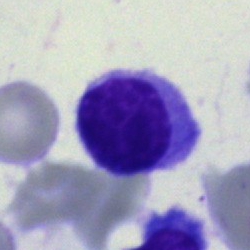Cell at the center identified as a lymphocyte.